250 by 250 pixels; bone marrow aspirate smear
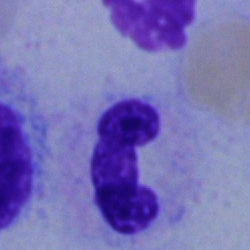
{"cell_type": "neutrophil (segmented)", "lineage": "myeloid"}